400×400; peripheral blood film
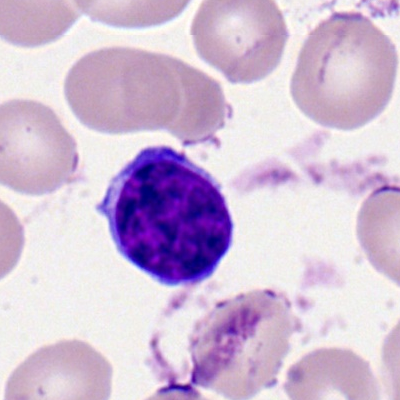 Impression — lymphocyte.